Bone marrow smear · May-Grünwald-Giemsa stain — 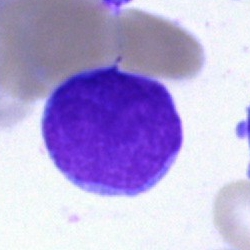

Classification — blast.